Peripheral blood film; cell of interest centered in the field:
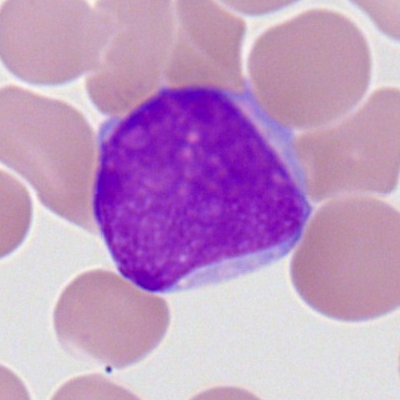Myeloblast.